Peripheral blood film. 360×363 px. Imaged on a CellaVision DM96 analyser
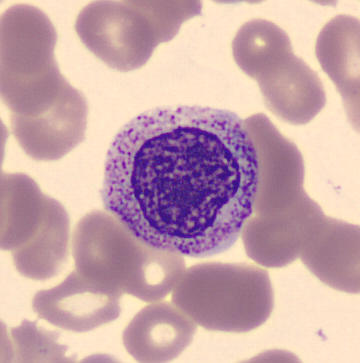 Q: What is this?
A: Myelocyte.